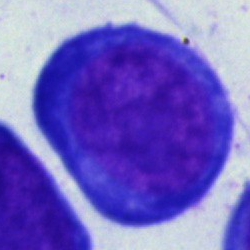

Specimen: bone marrow smear.
Classification: proerythroblast.
Lineage: erythroid.